M8 digital microscope (Precipoint), 100× oil immersion; peripheral blood film: 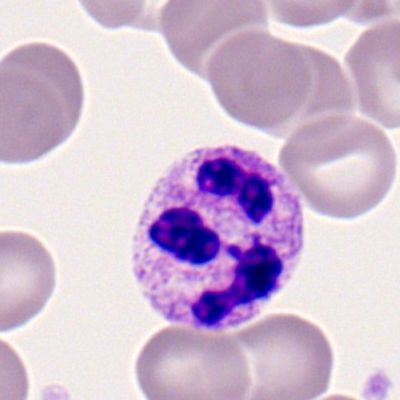
Cell = segmented neutrophil.